Single-cell crop; bone marrow smear; May-Grünwald-Giemsa/Pappenheim stain: 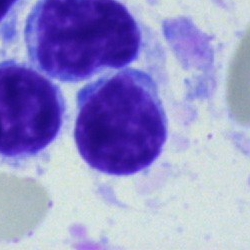

Showing a lymphocyte.